Bone marrow smear — 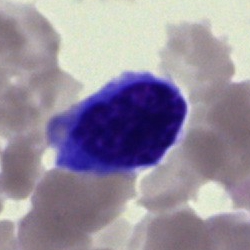 Specimen: bone marrow aspirate smear.
Cell: artifact.